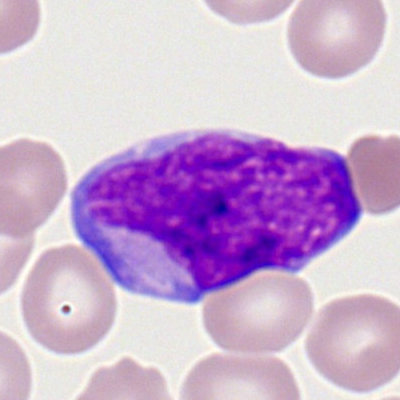 A myeloblast on a peripheral blood smear.